Bone marrow aspirate smear; single-cell crop — 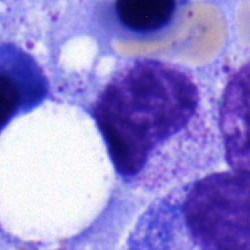
A metamyelocyte.